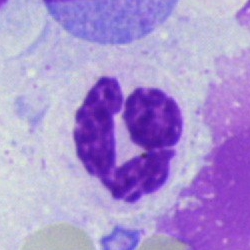
Single-cell crop from a bone marrow smear: polymorphonuclear neutrophil.